Bone marrow aspirate smear · image size 250×250:
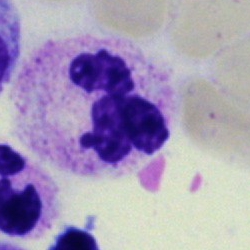

Q: What is the morphological classification of this cell?
A: It is a polymorphonuclear neutrophil.